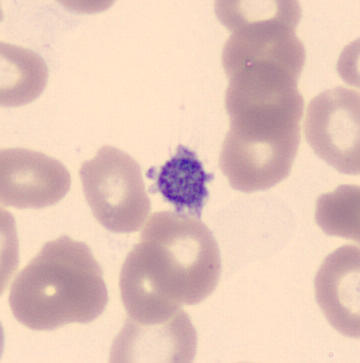Morphology — platelet.